MGG-stained · bone marrow smear · field centered on one cell.
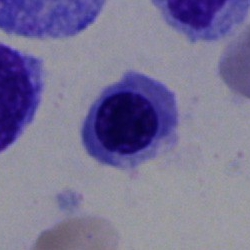
Q: What cell is this?
A: This is an erythroblast.